MGG-stained · bone marrow smear · image size 250×250
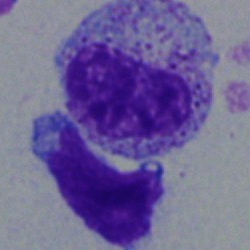 Classification: myelocyte.